Bone marrow aspirate smear · cell of interest centered in the field:
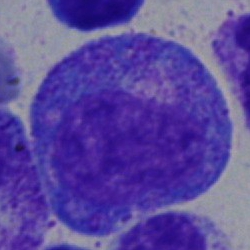

This is a promyelocyte.